Bone marrow smear:
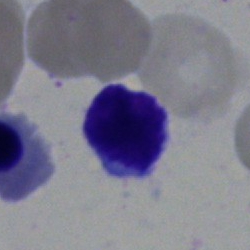
Q: What type of cell is this?
A: This is a hairy cell.